Single-cell crop. Bone marrow smear. May-Grünwald-Giemsa stain:
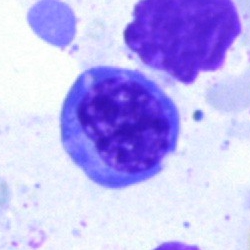Morphology → normoblast.